Bone marrow aspirate smear · 250 by 250 pixels · Pappenheim-stained
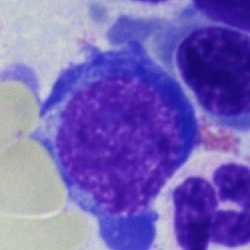

Q: What is shown here?
A: Nucleated red blood cell.